Bone marrow aspirate smear; May-Grünwald-Giemsa stain
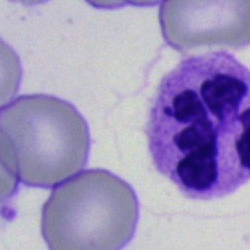
Cell at the center identified as a segmented neutrophil.